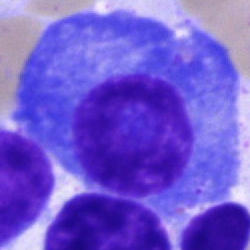
Morphology consistent with a plasmacyte.